Single-cell crop. Bone marrow smear: 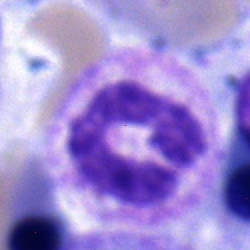 Q: What is shown here?
A: It is a myelocyte.